Bone marrow aspirate smear; 250×250 px; cropped around one cell
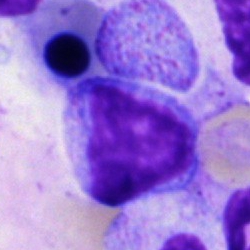 The cell shown is a lymphocyte.